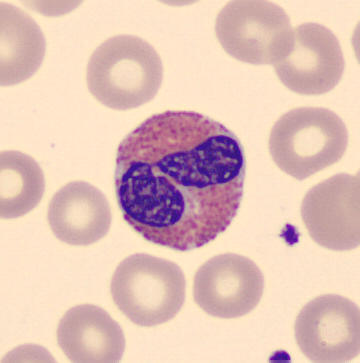

An eosinophil on a peripheral blood smear.